Single-cell crop. Bone marrow aspirate smear.
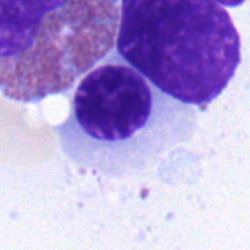 Q: Which cell type is shown here?
A: It is a nucleated red cell.